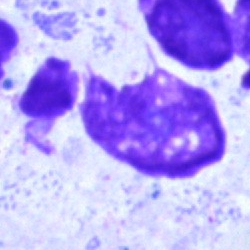

Morphology — artefact.